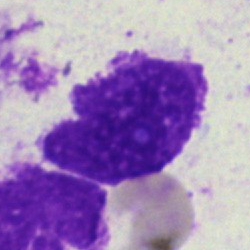

Single-cell crop from a bone marrow smear: artifact.